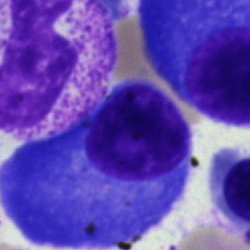

Q: What is the morphological classification of this cell?
A: A plasmacyte.